Bone marrow aspirate smear; 250 by 250 pixels; 40× oil immersion:
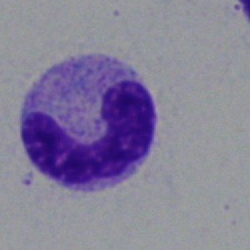

{"cell_type": "neutrophil (segmented)", "lineage": "myeloid"}